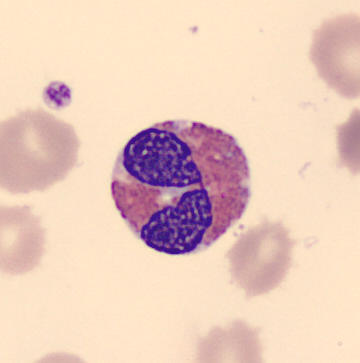Peripheral blood smear.
Eosinophilic granulocyte.